Bone marrow aspirate smear — 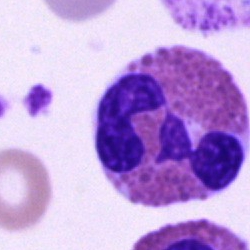Impression → eosinophil.